Bone marrow aspirate smear · 250 by 250 pixels — 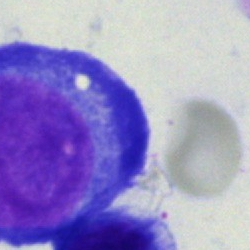
Showing a proerythroblast.